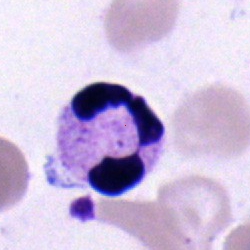Q: What is shown here?
A: It is a segmented neutrophil.